Bone marrow aspirate smear — 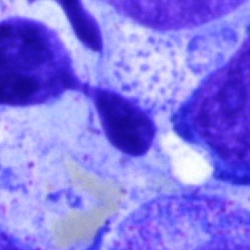 Artefact.